Bone marrow aspirate smear. Cropped around one cell — 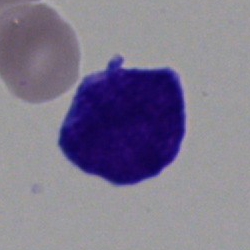 Impression → blast.